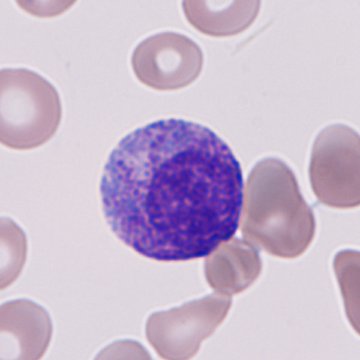Cell = granulocyte precursor. Preparation: Single-cell crop. Peripheral blood film. 360 by 360 pixels.